Bone marrow smear — 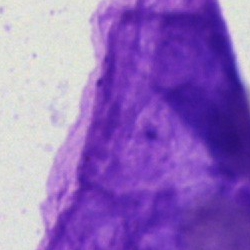Specimen: bone marrow smear.
Classification: artifact.